Bone marrow smear:
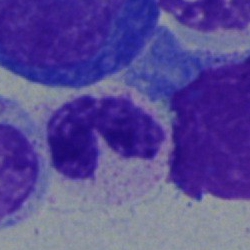Cell = polymorphonuclear neutrophil.